MGG-stained; single-cell crop; bone marrow smear:
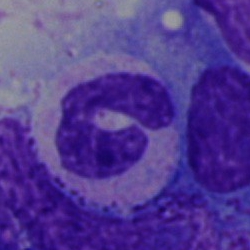

This is a polymorphonuclear neutrophil.